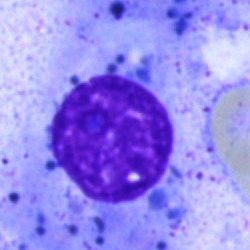

Impression → artifact.